Single-cell crop; brightfield microscopy, 40× oil immersion; bone marrow aspirate smear — 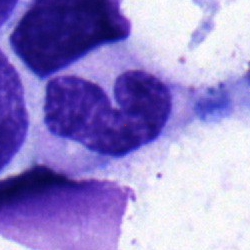
The cell shown is a neutrophil (band).